Bone marrow aspirate smear; 250×250 px; brightfield microscopy, 40× oil immersion
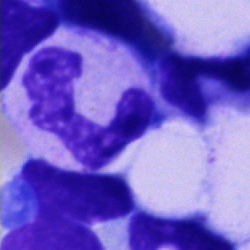Specimen: bone marrow aspirate smear.
Cell: polymorphonuclear neutrophil.
Lineage: myeloid.